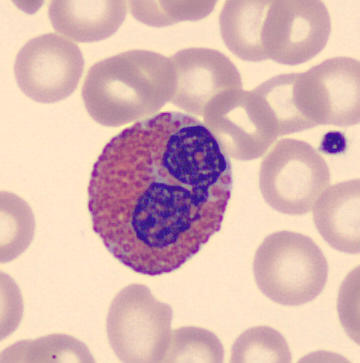 Identified as an eosinophilic granulocyte. Preparation: May Grünwald-Giemsa stain; peripheral blood film.